250×250; bone marrow smear — 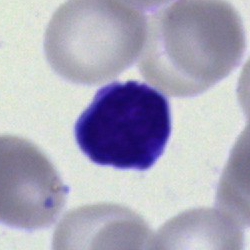Morphological class — blast.